Bone marrow aspirate smear · 40× objective, oil immersion — 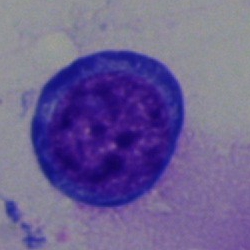Classification = blast.